Bone marrow aspirate smear · field centered on one cell — 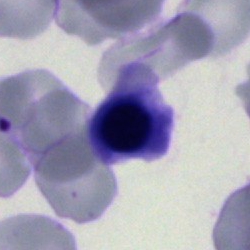 Morphology → normoblast.